40× oil immersion · bone marrow aspirate smear — 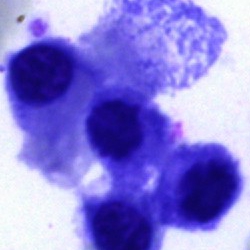 The cell is normoblast.